Bone marrow aspirate smear.
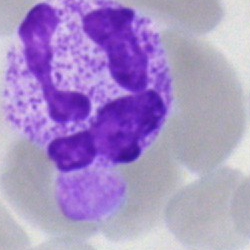
Cell type — neutrophil (segmented).